Bone marrow smear. 250 by 250 pixels.
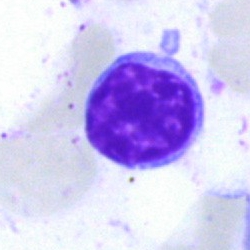

Q: What type of cell is this?
A: This is a lymphocyte.